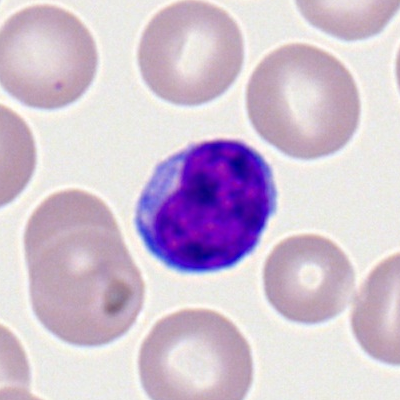Impression — lymphocyte.